Bone marrow aspirate smear — 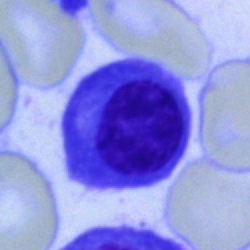

Q: What is the morphological classification of this cell?
A: Plasmacyte.